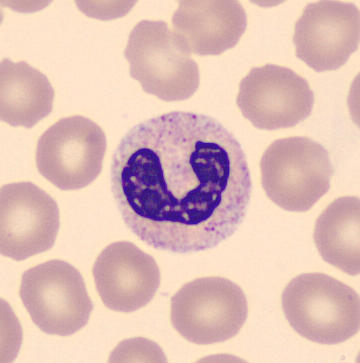

Q: Which cell type is shown here?
A: It is a neutrophil (segmented).